Field centered on one cell; May-Grünwald-Giemsa stain; bone marrow aspirate smear
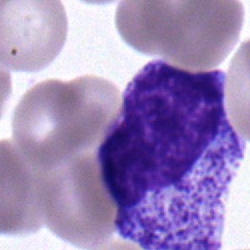

Morphological class: myelocyte.